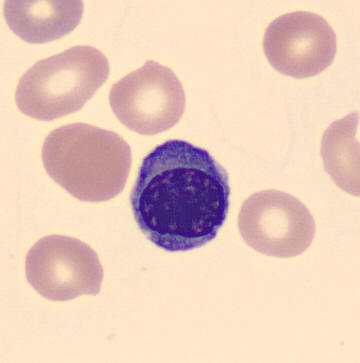 Q: What is the morphological classification of this cell?
A: It is a nucleated red cell. 360×363; field centered on one cell; peripheral blood film.